Brightfield microscopy, 40× oil immersion · bone marrow smear · cell of interest centered in the field:
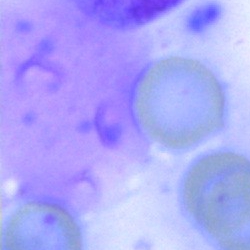 Cell: artifact.